Bone marrow smear
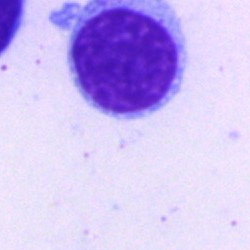{"cell_type": "lymphocyte", "lineage": "lymphoid"}